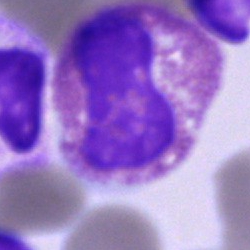
The classification is eosinophilic granulocyte.